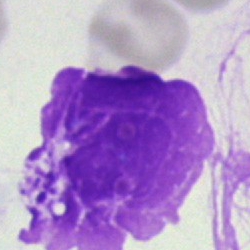

Morphology — artifact.